Bone marrow smear — 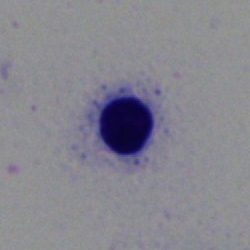 Specimen: bone marrow smear.
Classification: erythroblast.
Lineage: erythroid.